Cell of interest centered in the field; bone marrow smear:
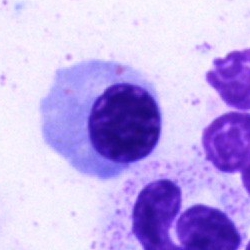Cell type: blast cell.